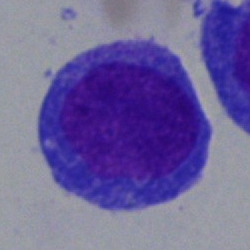 Q: What type of cell is this?
A: This is a blast.